Bone marrow smear. Single-cell crop:
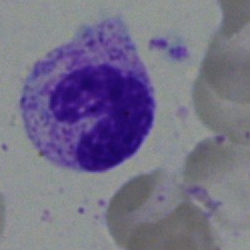 This is a neutrophil (segmented).